Bone marrow aspirate smear: 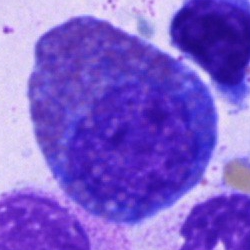Q: What cell is this?
A: This is an eosinophil.